Peripheral blood film: 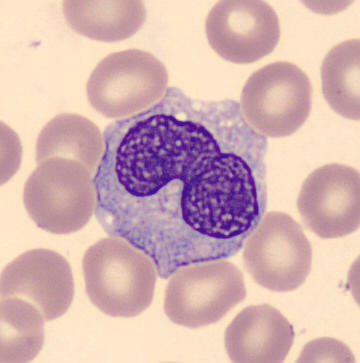This is a monocyte.